Bone marrow smear
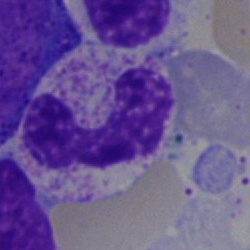

Showing a segmented neutrophil.